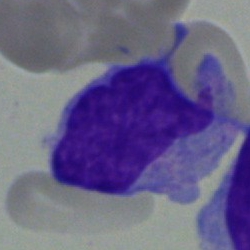

Cell type — monocyte.